Bone marrow aspirate smear.
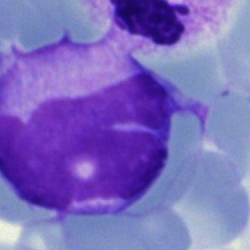Showing a monocyte.